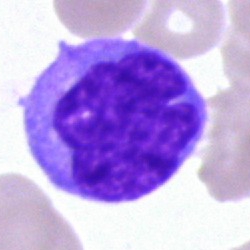 Classification — blast cell.